Brightfield, 40× oil-immersion objective; bone marrow smear.
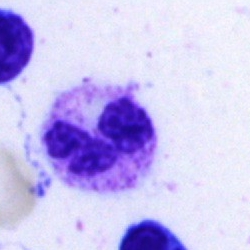
Neutrophil (segmented).